Bone marrow smear; MGG-stained — 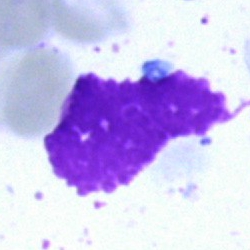 Q: What is shown here?
A: This is an artifact.